Bone marrow smear.
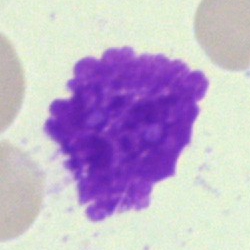 Artifact.